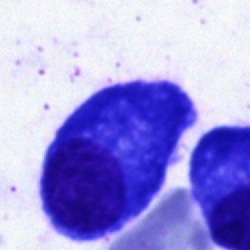

The classification is plasmacyte.